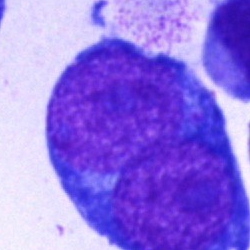A pronormoblast on a bone marrow smear.